Bone marrow aspirate smear
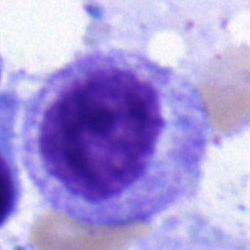

Cell type = myelocyte.